Bone marrow smear. May-Grünwald-Giemsa/Pappenheim stain.
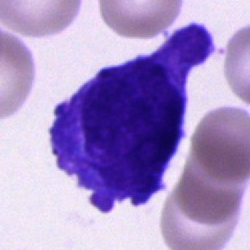Impression — blast.